Peripheral blood film.
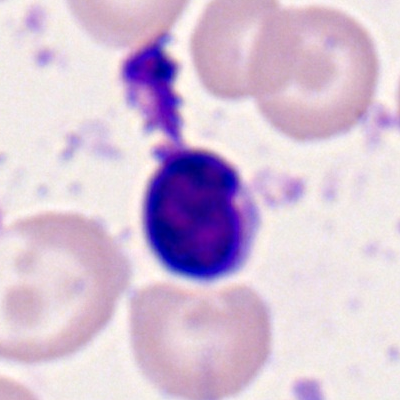 Impression — lymphocyte.